Image size 250×250. Bone marrow smear:
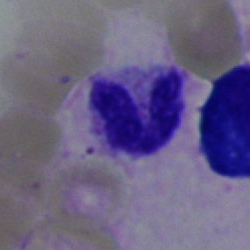 Cell at the center identified as a band neutrophil.